Bone marrow aspirate smear.
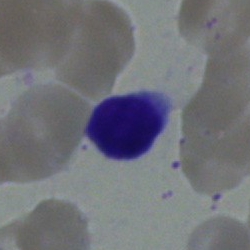 Showing a lymphocyte.